Bone marrow aspirate smear: 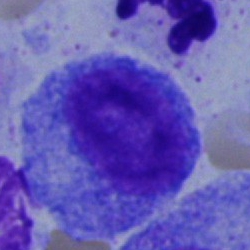

Morphology consistent with a progranulocyte.